Bone marrow smear: 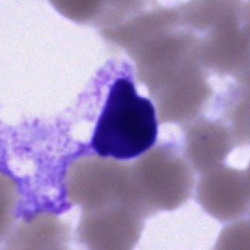 The cell shown is an artefact.